Bone marrow aspirate smear:
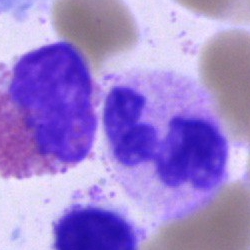
Morphological class = segmented neutrophil.